Bone marrow aspirate smear; May-Grünwald-Giemsa/Pappenheim stain: 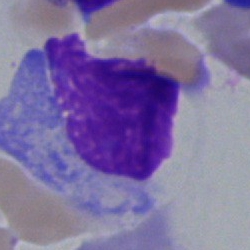

Morphology consistent with an artefact.